Bone marrow aspirate smear; May-Grünwald-Giemsa/Pappenheim stain:
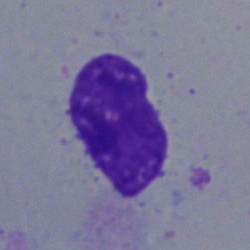{"cell_type": "artefact"}